Bone marrow aspirate smear: 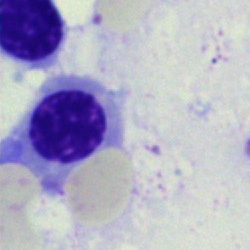Specimen: bone marrow aspirate smear.
Morphological class: nucleated red blood cell.
Lineage: erythroid.